Bone marrow aspirate smear. May-Grünwald-Giemsa/Pappenheim stain — 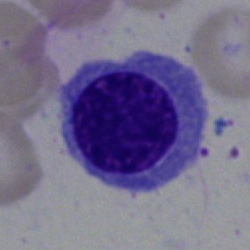

Cell at the center identified as a normoblast.